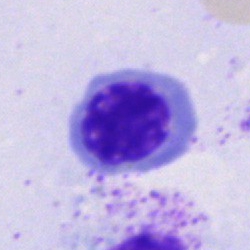 Bone marrow aspirate smear, cell at the center — erythroblast.